Bone marrow smear
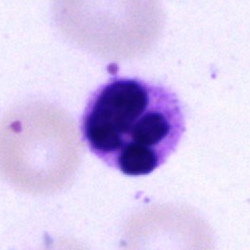
Morphology consistent with a polymorphonuclear neutrophil.